Bone marrow smear.
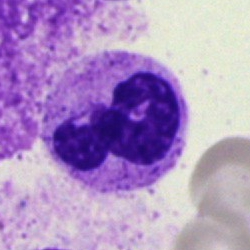The cell shown is a segmented neutrophil.